Brightfield, 40× oil-immersion objective · bone marrow aspirate smear: 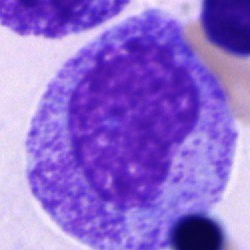
Morphology consistent with a promyelocyte.